Bone marrow aspirate smear; field centered on one cell.
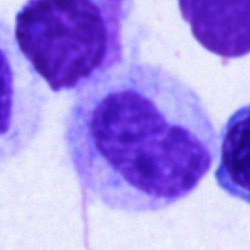 Q: Which cell type is shown here?
A: A metamyelocyte.